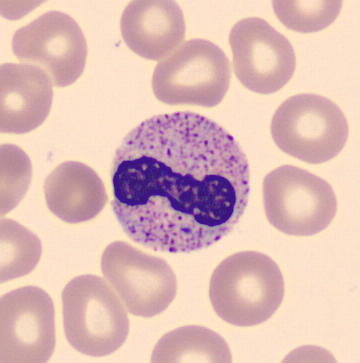 Impression — band-form neutrophil.

Preparation: Peripheral blood film · MGG-stained.